Bone marrow smear
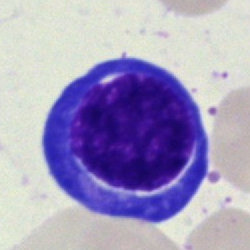
Normoblast.